Bone marrow aspirate smear: 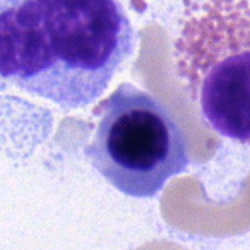

Q: Which cell type is shown here?
A: Normoblast.